Bone marrow aspirate smear.
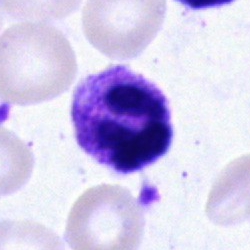 A segmented neutrophil.